Bone marrow smear: 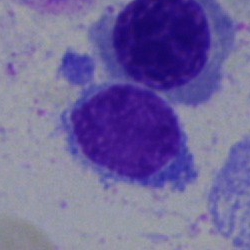
Q: Which cell type is shown here?
A: It is a lymphocyte.